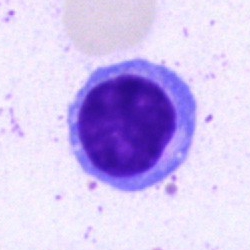
The cell shown is a lymphocyte.